Bone marrow smear. Single-cell crop: 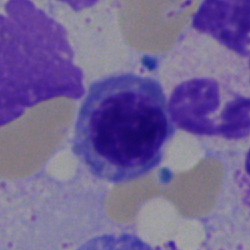 Classification — normoblast.